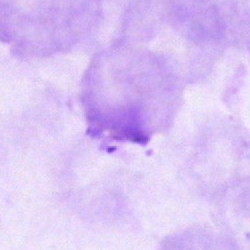

The cell shown is an artifact.